Bone marrow smear · 250×250:
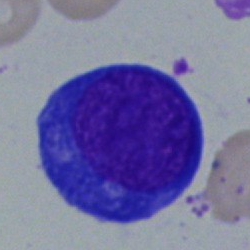 Morphology → proerythroblast.